Bone marrow aspirate smear · brightfield, 40× oil-immersion objective.
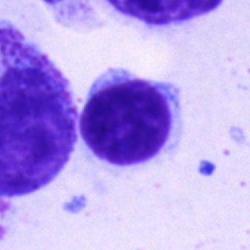

Showing a lymphocyte.